Bone marrow aspirate smear. Cropped around one cell: 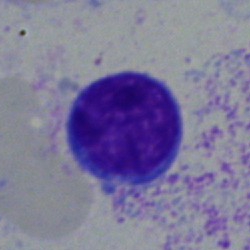

A lymphocyte.